Bone marrow smear. 40× oil immersion: 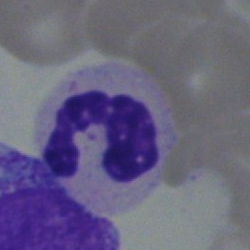

Classification — segmented neutrophil.